Bone marrow smear.
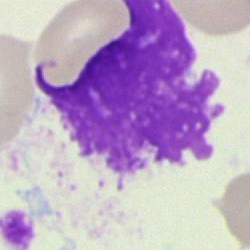Morphology → artifact.